Bone marrow aspirate smear — 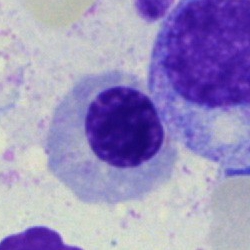Classification — erythroblast.